Bone marrow smear: 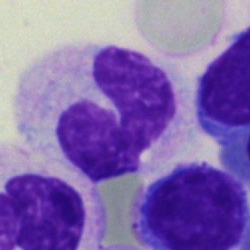

A neutrophil (band).